Bone marrow smear: 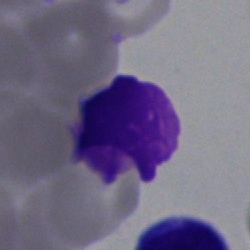

Specimen: bone marrow smear.
Classification: artefact.